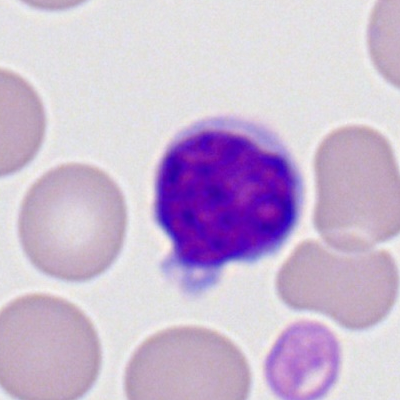

Morphological class — typical lymphocyte.